Bone marrow aspirate smear; May-Grünwald-Giemsa/Pappenheim stain: 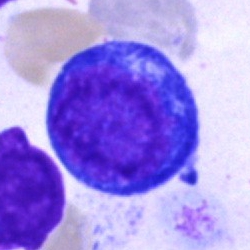

Morphological class — pronormoblast.